Bone marrow smear:
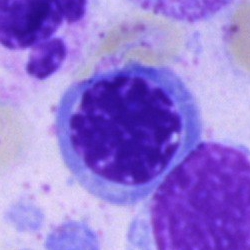
This is an erythroblast.